Bone marrow aspirate smear; 250×250; 40× oil immersion
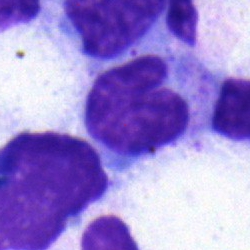
The cell shown is a monocyte.